Bone marrow smear: 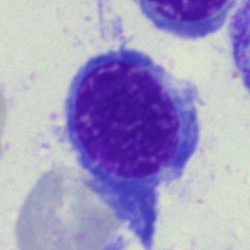

Specimen: bone marrow smear.
Classification: erythroblast.
Lineage: erythroid.